Field centered on one cell · image size 250×250 · bone marrow aspirate smear
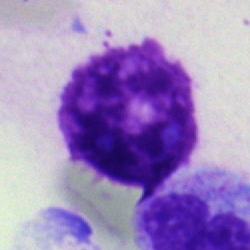

Morphology → artefact.